Bone marrow aspirate smear. Pappenheim-stained. Brightfield, 40× oil-immersion objective
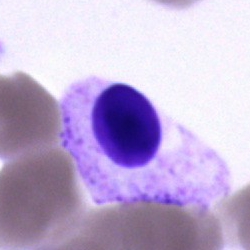
Impression → artifact.